Peripheral blood film. 400×400 px: 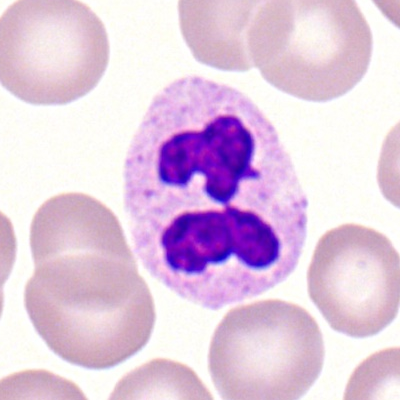
The cell shown is a polymorphonuclear neutrophil.